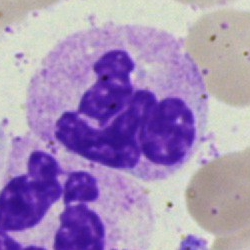

Specimen: bone marrow smear.
Cell: segmented neutrophil.
Lineage: myeloid.